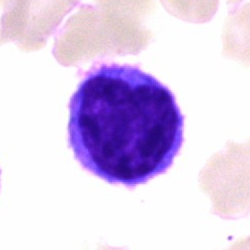

The cell type is lymphocyte.